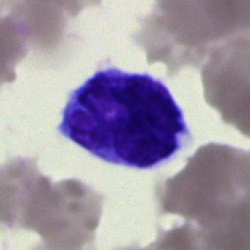Q: What is shown here?
A: It is an artefact.